Bone marrow smear: 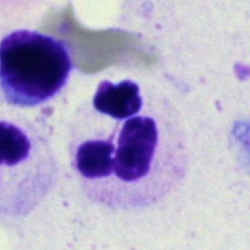Cell type = polymorphonuclear neutrophil.